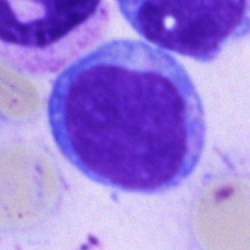
A blast cell.